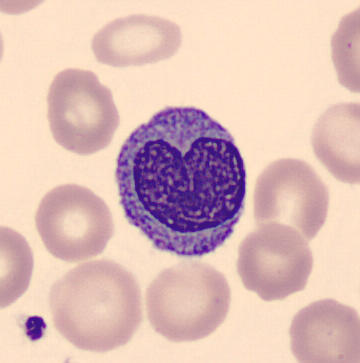
Cell at the center identified as a monocyte.